Field centered on one cell; bone marrow smear — 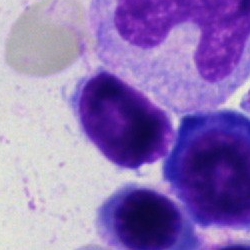 Morphology → lymphocyte.